Cell of interest centered in the field; bone marrow aspirate smear; Pappenheim-stained.
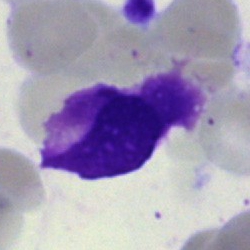
Cell type: artifact.